250×250 px. Bone marrow smear
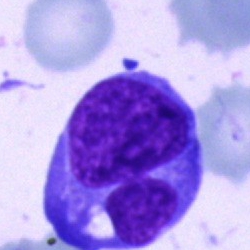 Cell: blast cell.